Bone marrow smear.
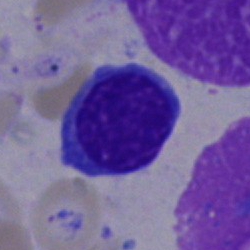Cell at the center identified as a lymphocyte.